250 by 250 pixels · bone marrow aspirate smear: 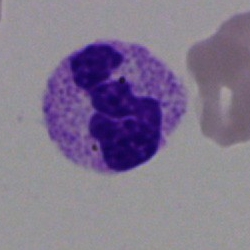 {"cell_type": "segmented neutrophil", "lineage": "myeloid"}